Bone marrow aspirate smear
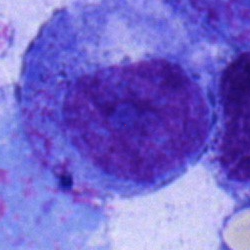

Q: Identify the cell.
A: It is a promyelocyte.